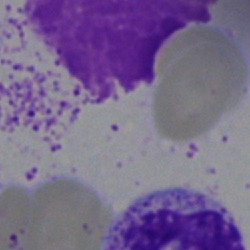Q: What is shown here?
A: An artifact.